Romanowsky stain. Peripheral blood smear.
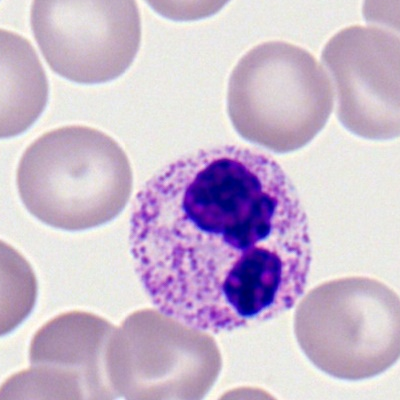 The classification is polymorphonuclear neutrophil.